Bone marrow aspirate smear · 40× oil immersion · 250×250 px
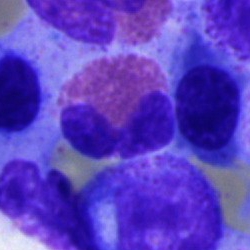 Classification: eosinophil.